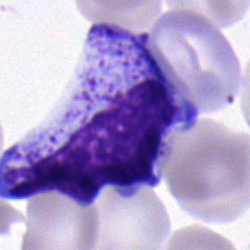

Cell = myelocyte.